MGG-stained · bone marrow smear · 40× objective, oil immersion:
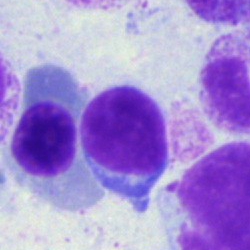

Cell — lymphocyte.